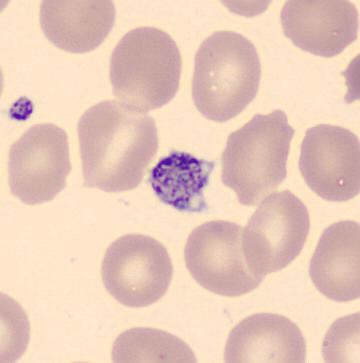

Specimen: peripheral blood film.
Morphological class: platelet.
Acquisition: CellaVision DM96 digital cell image.